Bone marrow smear: 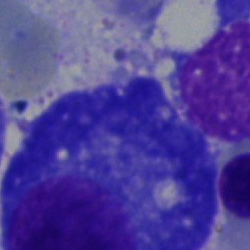
The cell shown is a plasmacyte.